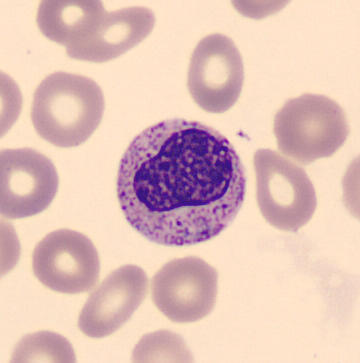

Peripheral blood film. Impression — metamyelocyte.